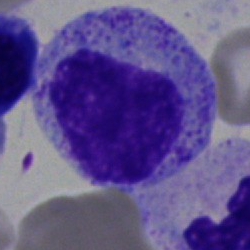 Q: What type of cell is this?
A: This is a promyelocyte.